250 by 250 pixels · Pappenheim-stained · bone marrow smear.
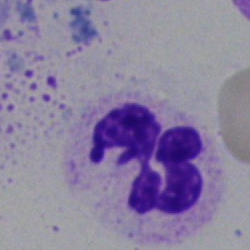
Specimen: bone marrow aspirate smear.
Classification: segmented neutrophil.
Lineage: myeloid.